Cell of interest centered in the field; peripheral blood film:
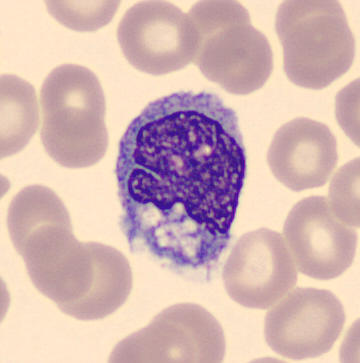
The morphological class is monocyte.